Romanowsky-type stain · peripheral blood film — 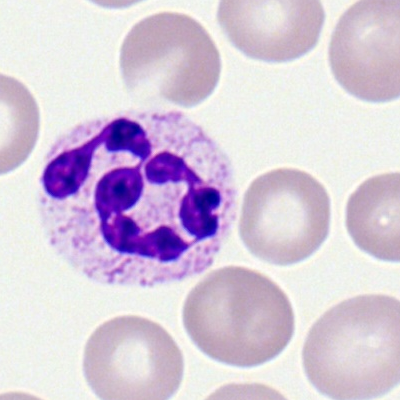Classification = neutrophil (segmented).